Bone marrow aspirate smear
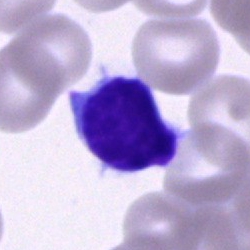The cell type is lymphocyte.